Peripheral blood smear:
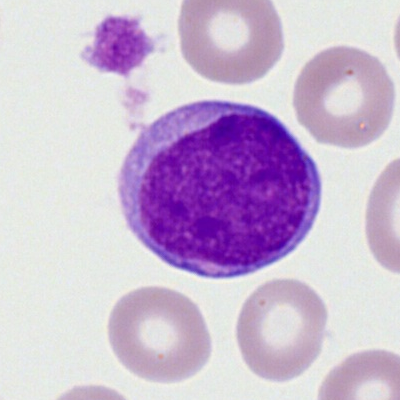

{"cell_type": "myeloid blast", "lineage": "myeloid"}